Bone marrow smear.
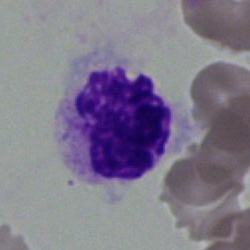

A segmented neutrophil.